Bone marrow aspirate smear:
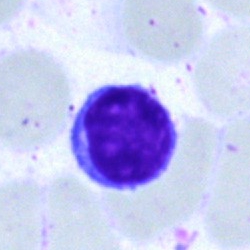

Impression — lymphocyte.